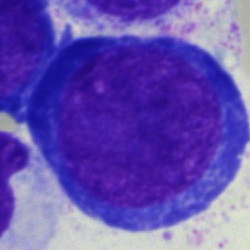 Specimen: bone marrow smear.
Cell type: proerythroblast.
Lineage: erythroid.